Bone marrow smear. Field centered on one cell. May-Grünwald-Giemsa stain
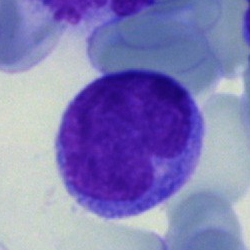

Q: Which cell type is shown here?
A: A blast cell.